Bone marrow smear: 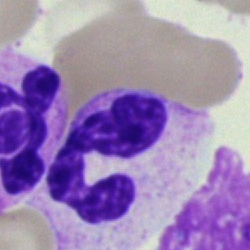
The cell type is polymorphonuclear neutrophil.